Brightfield, 40× oil-immersion objective. Bone marrow aspirate smear. May-Grünwald-Giemsa/Pappenheim stain
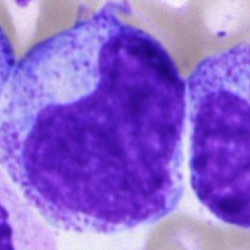
Cell type = progranulocyte.